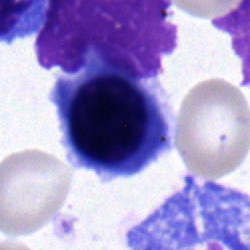 Single-cell crop from a bone marrow smear: nucleated red blood cell.